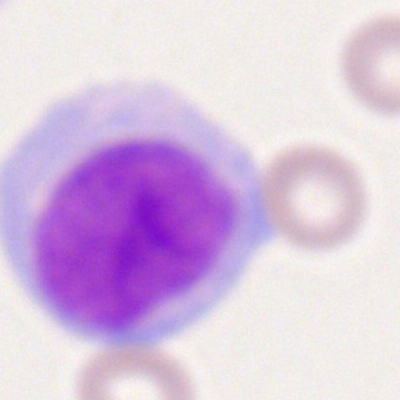

Specimen: peripheral blood film.
Cell type: monocyte.
Lineage: myeloid.